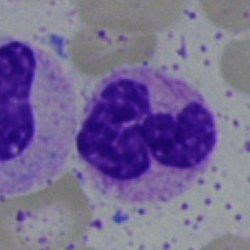Q: Identify the cell.
A: This is a segmented neutrophil.